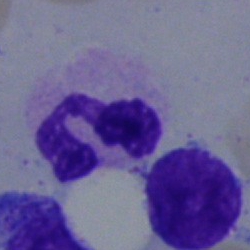

Morphology → polymorphonuclear neutrophil.